Bone marrow smear. Brightfield microscopy, 40× oil immersion
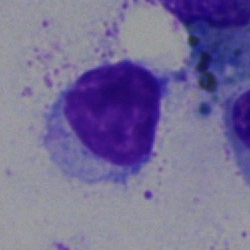

Morphology consistent with a lymphocyte.